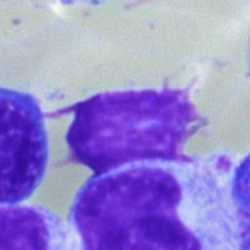
Q: What is shown here?
A: An artefact.